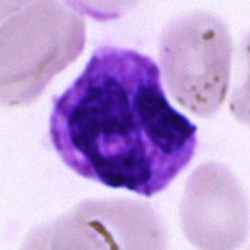
The cell shown is a polymorphonuclear neutrophil.